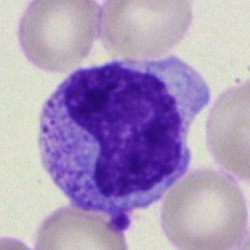
Q: What type of cell is this?
A: It is a metamyelocyte.